250×250 · bone marrow aspirate smear
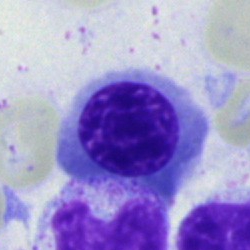 Morphology consistent with a nucleated red blood cell.